Bone marrow smear
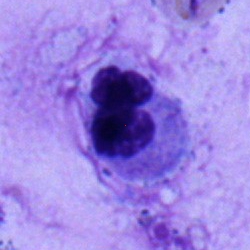
Specimen: bone marrow smear.
Morphological class: segmented neutrophil.
Lineage: myeloid.